Bone marrow aspirate smear:
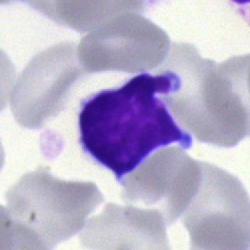

The cell is lymphocyte.